Image size 250×250; bone marrow smear — 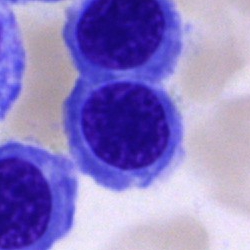 An erythroblast.